Cell of interest centered in the field · bone marrow aspirate smear
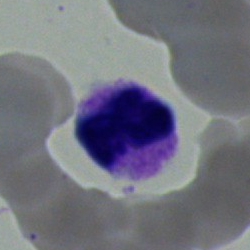 Cell at the center identified as a polymorphonuclear neutrophil.